Bone marrow smear: 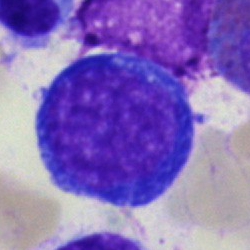
Q: Which cell type is shown here?
A: This is a nucleated red blood cell.